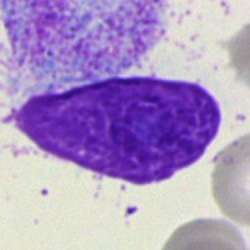
The morphological class is artefact.